Single-cell crop; bone marrow smear; 250 by 250 pixels: 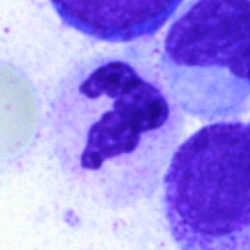
Cell — segmented neutrophil.